Bone marrow smear: 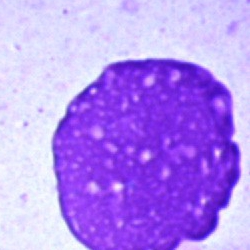 An artifact.